May-Grünwald-Giemsa stain · bone marrow smear: 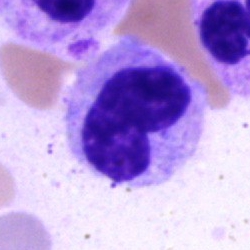The cell shown is a metamyelocyte.